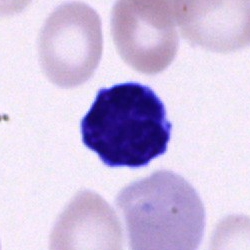 Morphological class = lymphocyte.